Bone marrow aspirate smear
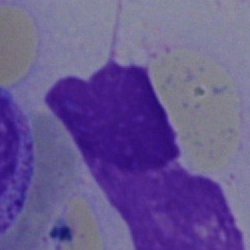
The cell shown is an artifact.